Cell of interest centered in the field; bone marrow smear; 250×250 — 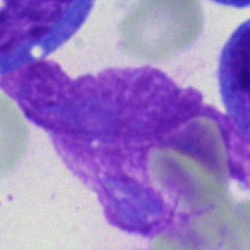Artefact.